Brightfield microscopy, 40× oil immersion; bone marrow aspirate smear; single-cell crop: 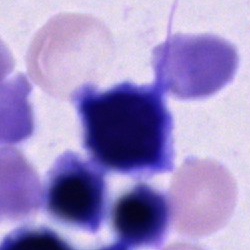
Morphology consistent with an unidentifiable cell.